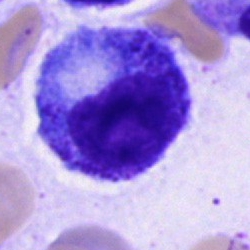Q: What is the morphological classification of this cell?
A: Progranulocyte.